Cell of interest centered in the field · bone marrow smear.
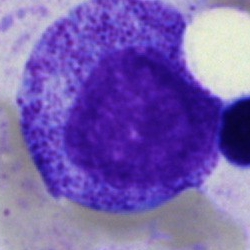

{"cell_type": "progranulocyte", "lineage": "myeloid"}